Bone marrow aspirate smear
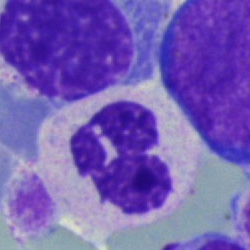 A polymorphonuclear neutrophil.